Bone marrow smear: 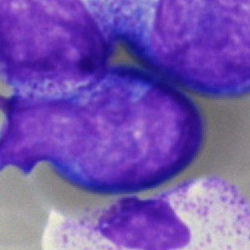

Classification: blast.